Bone marrow aspirate smear · MGG-stained:
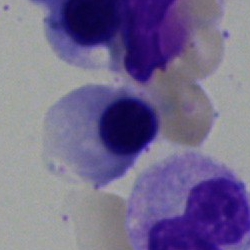{"cell_type": "nucleated red cell"}